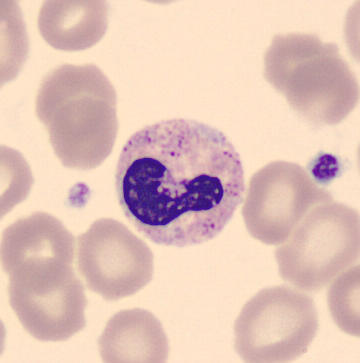

Acquisition: Single-cell crop · peripheral blood smear. Morphology consistent with a band-form neutrophil.